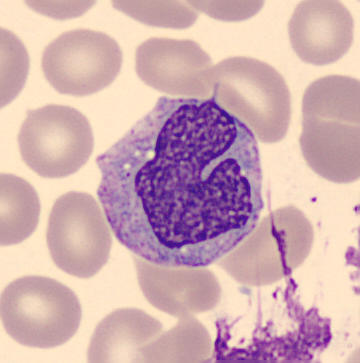Specimen: peripheral blood smear.
Cell type: monocyte.